Bone marrow aspirate smear
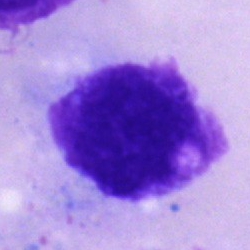Artefact.